Bone marrow smear:
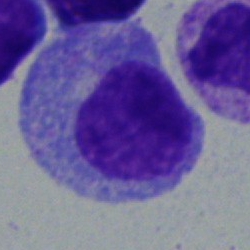

{"cell_type": "myelocyte"}